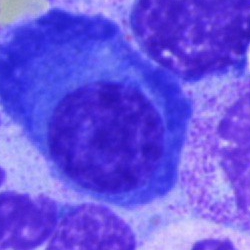
The morphological class is plasma cell.